Bone marrow smear; May-Grünwald-Giemsa stain: 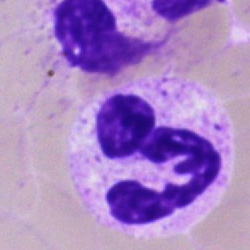

Classification = neutrophil (segmented).